Field centered on one cell. May-Grünwald-Giemsa/Pappenheim stain. Bone marrow smear — 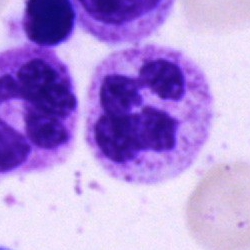

This is a neutrophil (segmented).